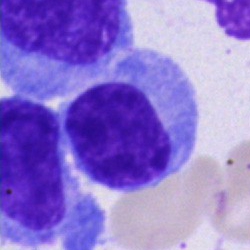
Specimen: bone marrow aspirate smear.
Classification: plasmacyte.